Bone marrow smear.
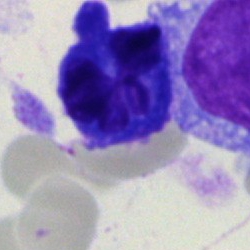The cell type is artefact.